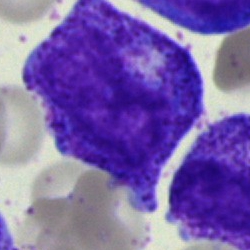
A metamyelocyte.